CellaVision DM96. Peripheral blood smear
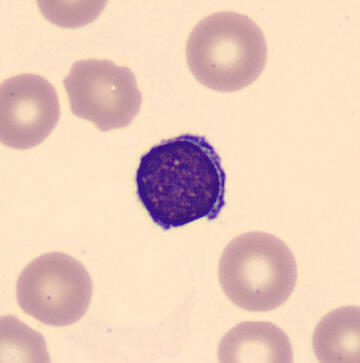 Specimen: peripheral blood film.
Classification: lymphocyte.
Lineage: lymphoid.